Cell of interest centered in the field; bone marrow aspirate smear — 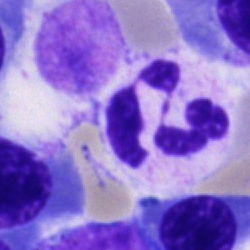Morphology → neutrophil (segmented).